Bone marrow aspirate smear · May-Grünwald-Giemsa/Pappenheim stain
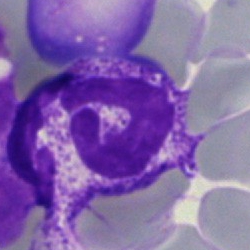
Q: Which cell type is shown here?
A: This is a polymorphonuclear neutrophil.